Bone marrow smear; field centered on one cell: 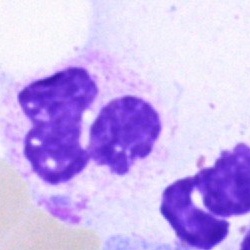 A neutrophil (segmented).